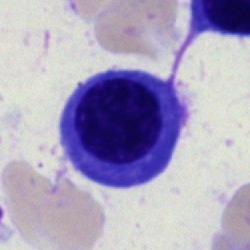
The classification is nucleated red cell.